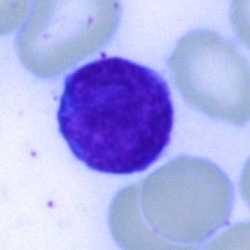

A lymphocyte.